Bone marrow smear
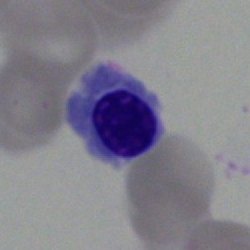
Nucleated red cell.